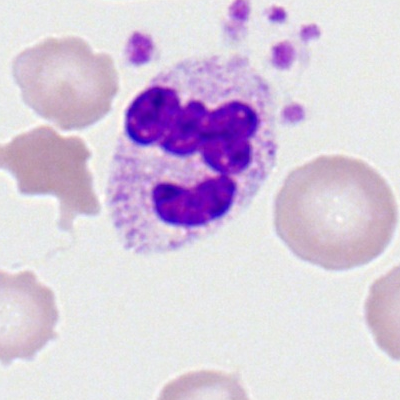

Specimen: peripheral blood film.
Morphological class: segmented neutrophil.
Lineage: myeloid.